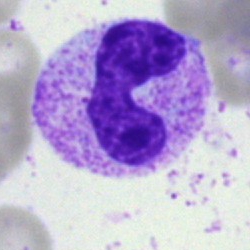 Specimen: bone marrow aspirate smear.
Morphological class: neutrophil (band).